Bone marrow smear · May-Grünwald-Giemsa/Pappenheim stain.
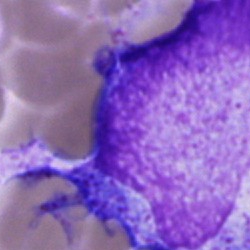
Showing a progranulocyte.